Bone marrow smear — 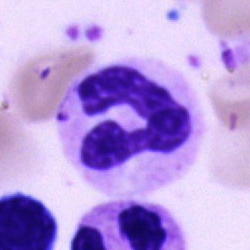

The cell shown is a polymorphonuclear neutrophil.